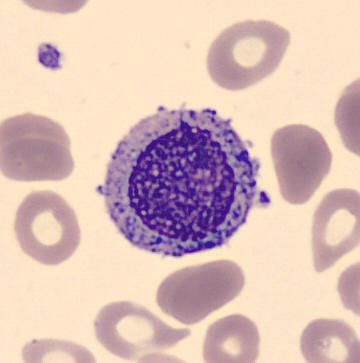Q: Identify the cell.
A: It is a myelocyte. 360 by 363 pixels; peripheral blood film.